Bone marrow smear.
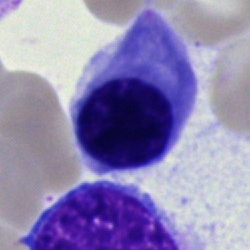 Specimen: bone marrow smear.
Cell type: nucleated red blood cell.
Lineage: erythroid.